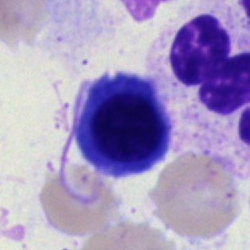The cell is normoblast.